40× objective, oil immersion · cell of interest centered in the field · bone marrow aspirate smear: 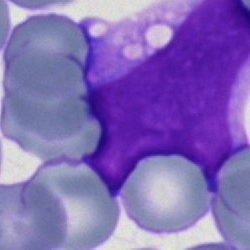
Q: Identify the cell.
A: A blast.